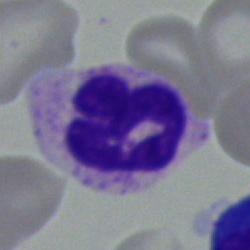Morphology → segmented neutrophil.